MGG-stained. Bone marrow smear. Cell of interest centered in the field: 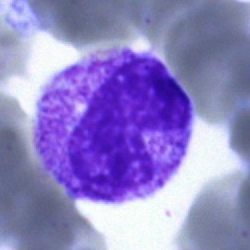
Q: Identify the cell.
A: A band neutrophil.